Bone marrow smear; May-Grünwald-Giemsa/Pappenheim stain — 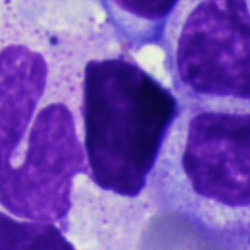
Cell = artefact.